250×250. Bone marrow smear.
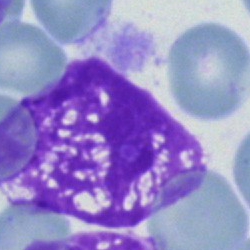
Showing an artefact.